Bone marrow smear · Pappenheim-stained: 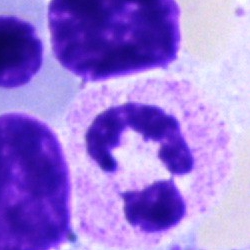

Morphology consistent with a segmented neutrophil.